Bone marrow aspirate smear:
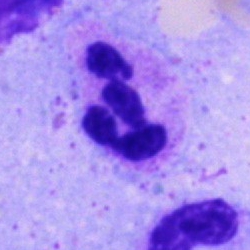
A neutrophil (segmented).